Bone marrow smear — 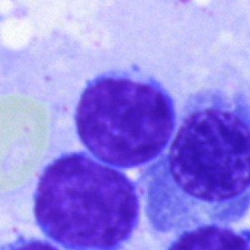Cell — lymphocyte.